Bone marrow aspirate smear
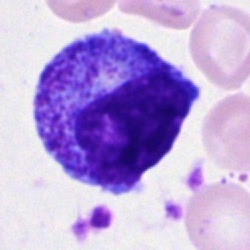 This is a promyelocyte.